250×250 · bone marrow aspirate smear: 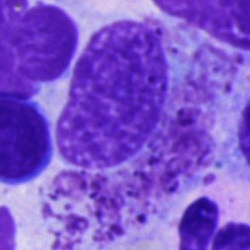The cell is other cell.